Bone marrow smear.
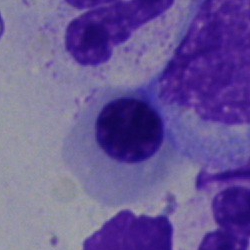

Morphology consistent with a nucleated red cell.